Bone marrow smear; cell of interest centered in the field:
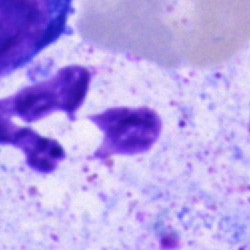Specimen: bone marrow aspirate smear.
Classification: neutrophil (segmented).
Lineage: myeloid.